M8 digital microscope (Precipoint), 100× oil immersion · peripheral blood smear.
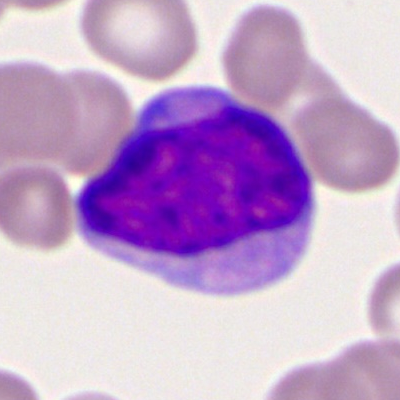

Morphological class: myeloid blast.